Bone marrow aspirate smear; cropped around one cell; image size 250×250 — 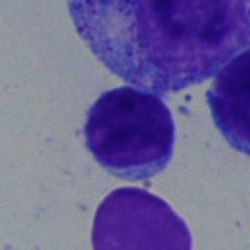

Q: What is shown here?
A: A lymphocyte.